Brightfield microscopy, 40× oil immersion. Bone marrow aspirate smear. May-Grünwald-Giemsa stain: 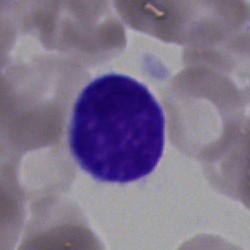

Q: Identify the cell.
A: A lymphocyte.